Bone marrow aspirate smear
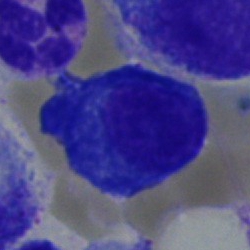
Plasma cell.